Bone marrow aspirate smear.
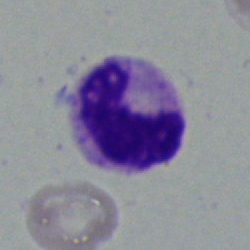

Morphology — band neutrophil.